Cropped around one cell. May-Grünwald-Giemsa stain. Bone marrow smear: 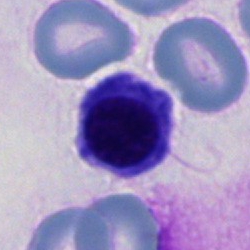
Q: What is shown here?
A: A normoblast.